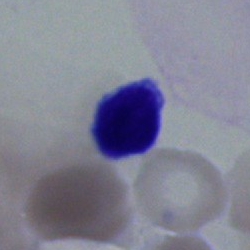
Showing a lymphocyte.